Bone marrow aspirate smear. Brightfield, 40× oil-immersion objective.
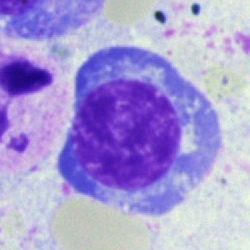 This is an erythroblast.